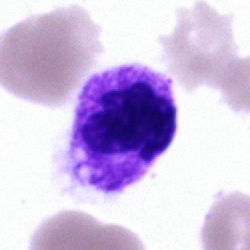

{"cell_type": "polymorphonuclear neutrophil", "lineage": "myeloid"}